Bone marrow aspirate smear.
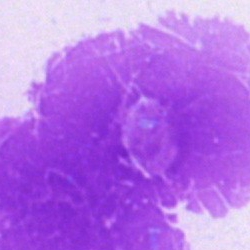 Impression — artifact.